Bone marrow smear; image size 250×250: 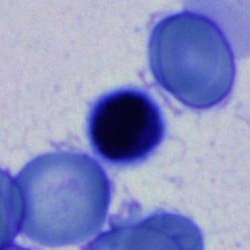Cell: lymphocyte.